Romanowsky-type stain. Peripheral blood smear — 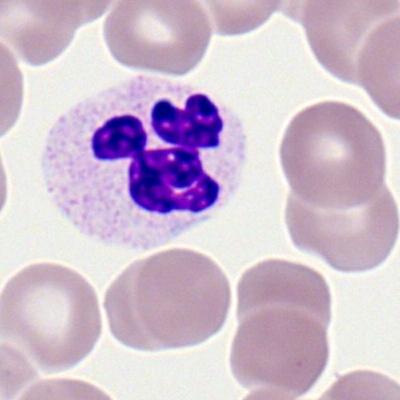
Cell at the center identified as a segmented neutrophil.